Bone marrow aspirate smear · 250×250 px:
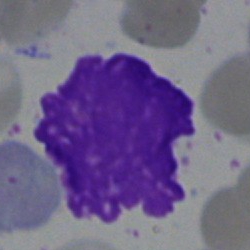
Cell: artifact.